Bone marrow aspirate smear — 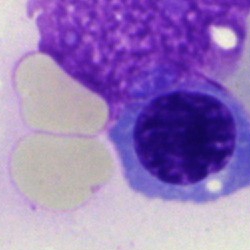
Q: What is shown here?
A: It is a nucleated red blood cell.